Bone marrow aspirate smear:
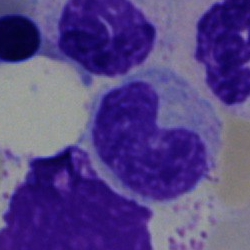

Specimen: bone marrow aspirate smear.
Cell: stab cell.
Lineage: myeloid.